Cropped around one cell; bone marrow aspirate smear; 250 by 250 pixels
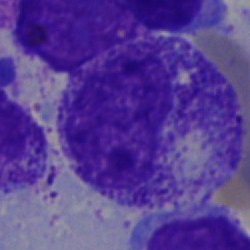

Cell type: myelocyte.